40× objective, oil immersion; cell of interest centered in the field; bone marrow aspirate smear: 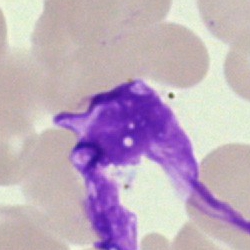

Specimen: bone marrow smear.
Cell type: artifact.